Bone marrow smear.
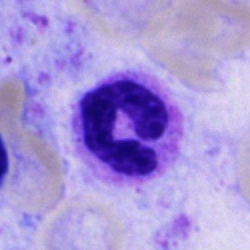
Morphology → polymorphonuclear neutrophil.